40× oil immersion. Bone marrow aspirate smear:
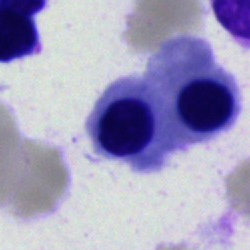
Specimen: bone marrow smear.
Cell: normoblast.
Lineage: erythroid.